Bone marrow aspirate smear:
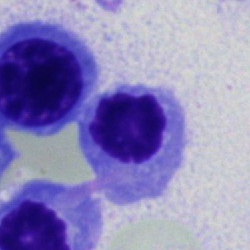
Q: Identify the cell.
A: It is a nucleated red cell.